Bone marrow smear · May-Grünwald-Giemsa/Pappenheim stain · 40× objective, oil immersion:
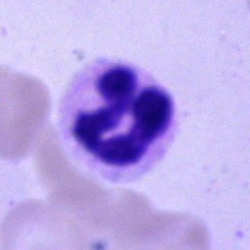
Specimen: bone marrow smear.
Cell type: segmented neutrophil.
Lineage: myeloid.